Bone marrow smear; cell of interest centered in the field.
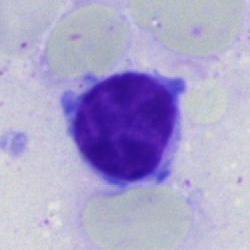

Morphology — lymphocyte.